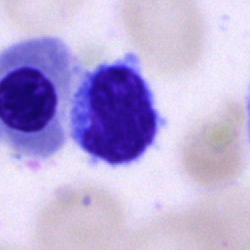

Specimen: bone marrow smear.
Cell: lymphocyte.
Lineage: lymphoid.